Peripheral blood film.
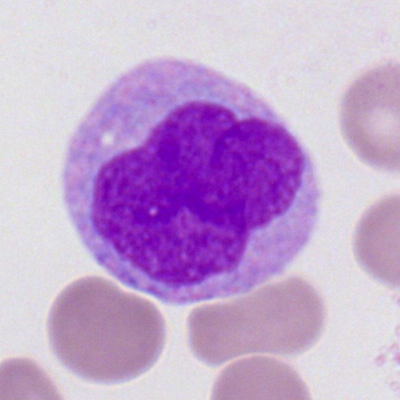A myeloblast.